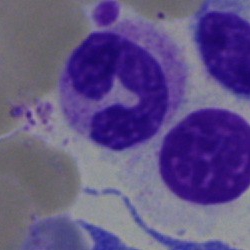

Single-cell crop from a bone marrow smear: segmented neutrophil.